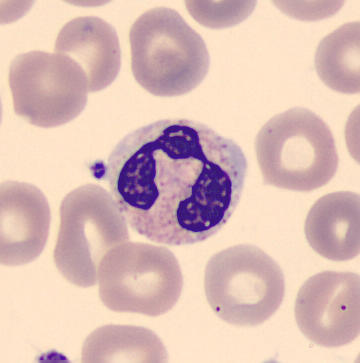 Peripheral blood smear · imaged on a CellaVision DM96 analyser · cell of interest centered in the field.
Morphological class: polymorphonuclear neutrophil.